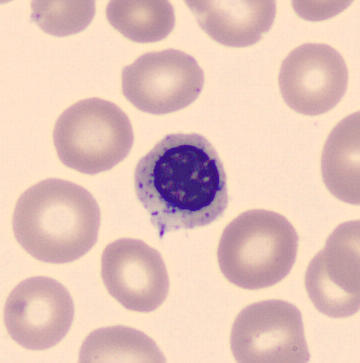

Image: CellaVision DM96. Peripheral blood film. 360×363. Showing a nucleated red blood cell.